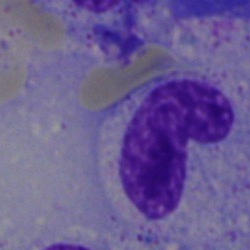The cell shown is a neutrophil (band).